Bone marrow aspirate smear · single-cell crop
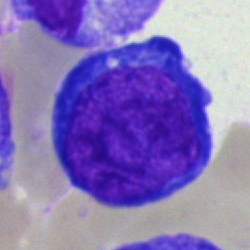 Showing a pronormoblast.